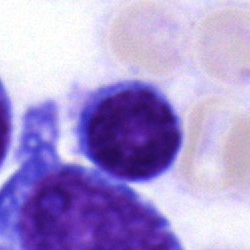

Q: Identify the cell.
A: Lymphocyte.